MGG-stained · bone marrow smear:
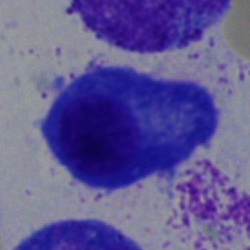
{"cell_type": "plasma cell"}